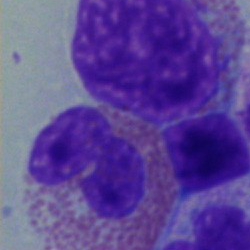An eosinophilic granulocyte on a bone marrow smear.